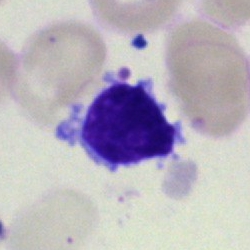 Morphology — lymphocyte.